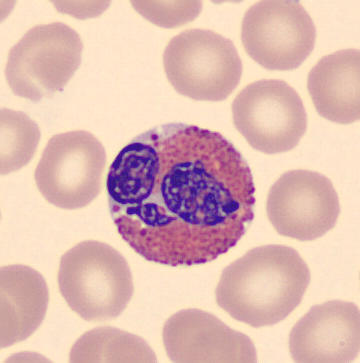 Morphology consistent with an eosinophil. Acquisition: Peripheral blood film.